Bone marrow aspirate smear — 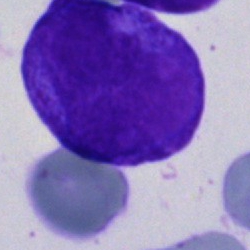 Morphology → blast cell.